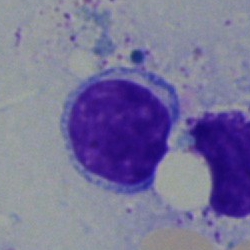 Single-cell crop from a bone marrow smear: lymphocyte.